Bone marrow smear.
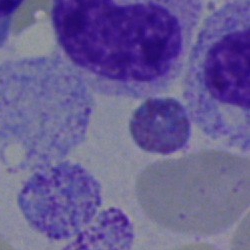

Showing an artifact.